Bone marrow smear · MGG-stained — 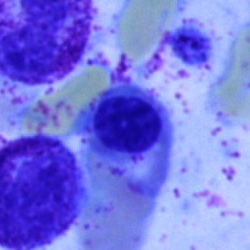 The classification is nucleated red cell.